Bone marrow smear — 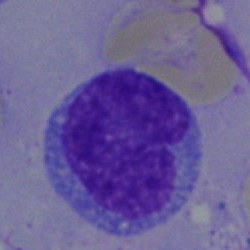

Cell: blast.